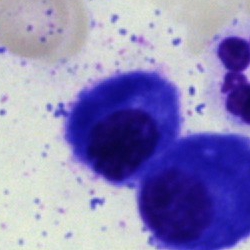 Morphological class: plasmacyte.